250×250; cropped around one cell; bone marrow aspirate smear: 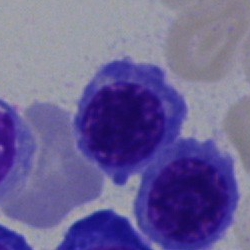
Cell = erythroblast.